Bone marrow smear — 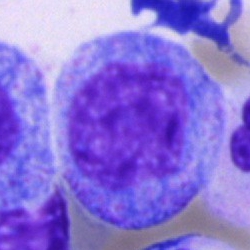 Cell — promyelocyte.